Bone marrow smear:
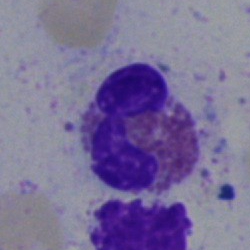Specimen: bone marrow aspirate smear.
Classification: eosinophil.
Lineage: myeloid.